Bone marrow smear · image size 250×250
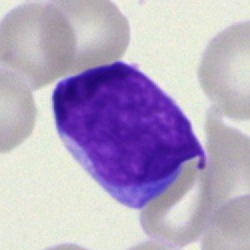This is a blast cell.